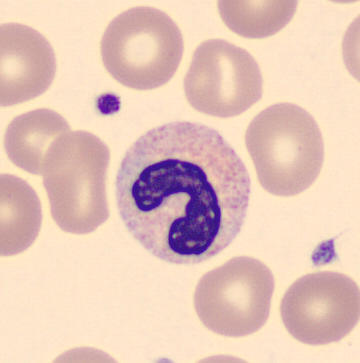 Classification: band-form neutrophil.